Peripheral blood film
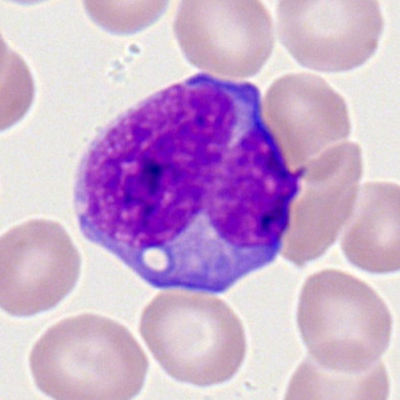

Morphological class: myeloid blast.